Bone marrow aspirate smear; 40× objective, oil immersion:
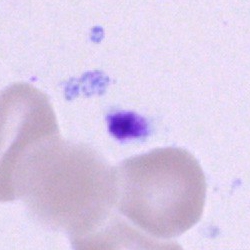

Classification = artifact.